Bone marrow aspirate smear · Pappenheim-stained.
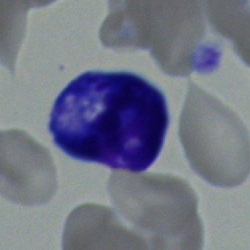Cell at the center identified as an artefact.